Bone marrow aspirate smear · MGG-stained · brightfield, 40× oil-immersion objective.
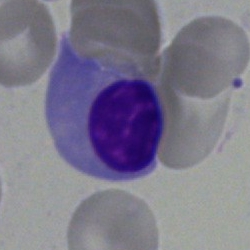
Q: What type of cell is this?
A: An erythroblast.